Bone marrow aspirate smear:
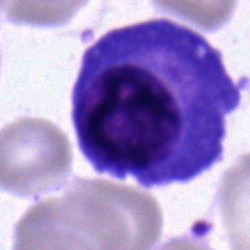Specimen: bone marrow aspirate smear.
Cell type: plasma cell.